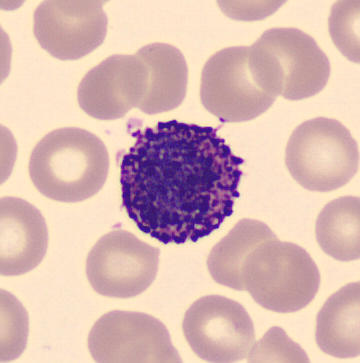 Impression — basophilic granulocyte.